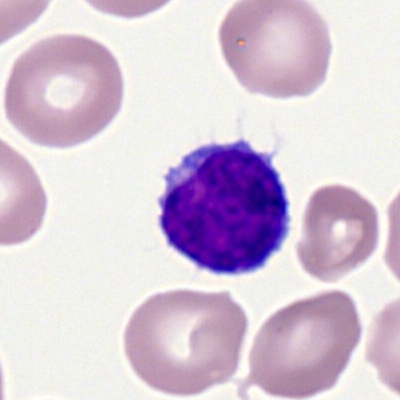

Morphological class — lymphocyte.